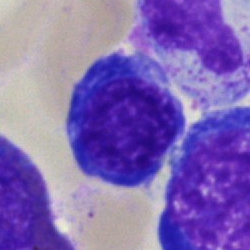

This is a nucleated red blood cell.